Bone marrow smear: 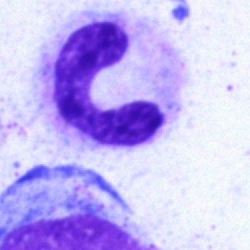

Specimen: bone marrow aspirate smear.
Cell type: neutrophil (band).